Bone marrow smear — 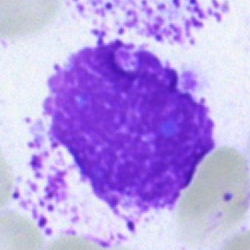 The cell shown is an artifact.